Bone marrow aspirate smear
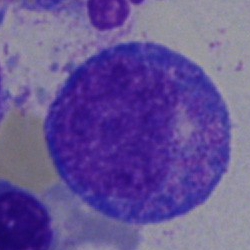
Morphology — progranulocyte.